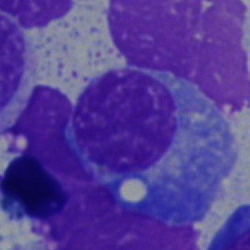
Q: Identify the cell.
A: Plasmacyte.